Pappenheim-stained. Bone marrow aspirate smear:
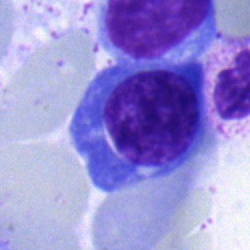 Specimen: bone marrow smear.
Cell type: plasma cell.
Lineage: lymphoid.